Peripheral blood smear; Romanowsky-type stain
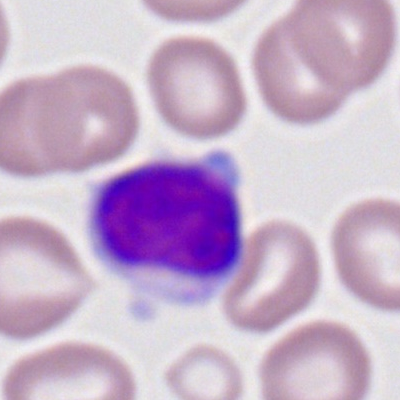 {"cell_type": "lymphocyte", "lineage": "lymphoid"}